Bone marrow aspirate smear
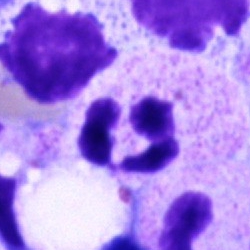
Impression — segmented neutrophil.